Bone marrow aspirate smear. May-Grünwald-Giemsa stain: 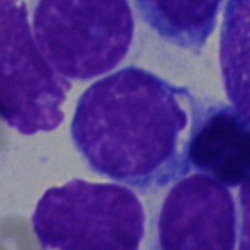
Q: What type of cell is this?
A: Lymphocyte.